Bone marrow smear:
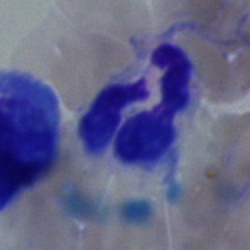Q: Identify the cell.
A: This is a segmented neutrophil.